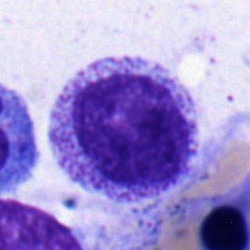 Q: What is the morphological classification of this cell?
A: This is a myelocyte.